Peripheral blood film.
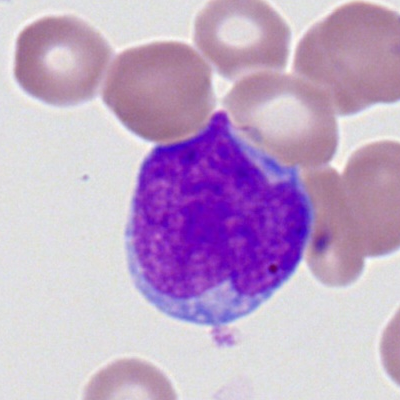
Classification: myeloblast.